250 by 250 pixels. Bone marrow aspirate smear: 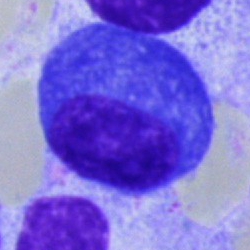A plasmacyte.